250×250 px. Bone marrow smear: 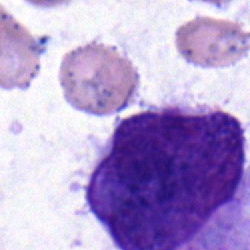 Morphology — blast.